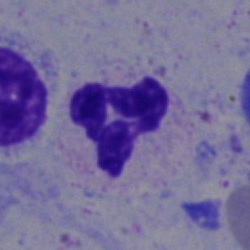A polymorphonuclear neutrophil on a bone marrow smear.